Bone marrow smear
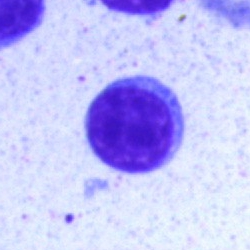 Impression — lymphocyte.